Bone marrow smear · cropped around one cell.
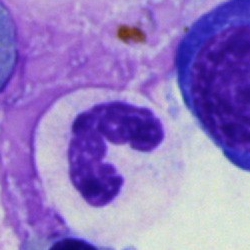 Q: What is shown here?
A: This is a segmented neutrophil.